Bone marrow aspirate smear:
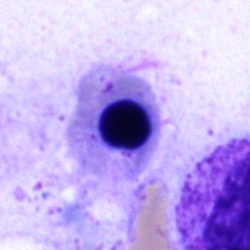

Nucleated red cell.